40× oil immersion. Bone marrow aspirate smear — 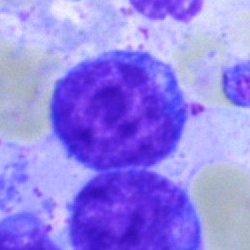The morphological class is blast.